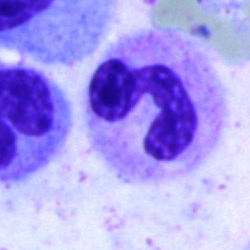Morphology → polymorphonuclear neutrophil.